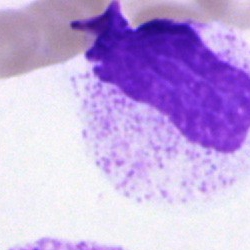 This is an artifact.